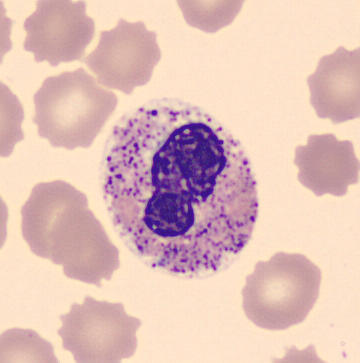
Impression → neutrophil (band).

Peripheral blood smear · May-Grünwald-Giemsa-stained.